Field centered on one cell. Bone marrow aspirate smear: 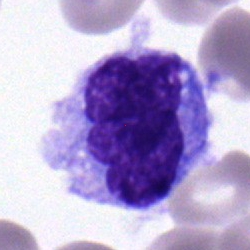 The cell shown is a monocyte.